Bone marrow smear · image size 250×250:
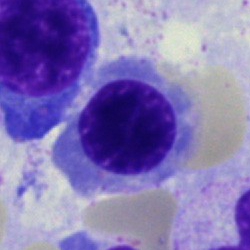Q: What type of cell is this?
A: Erythroblast.